Peripheral blood film · field centered on one cell — 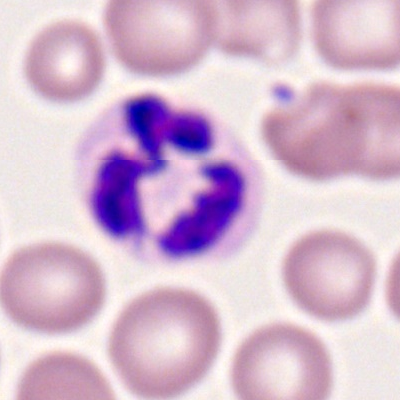The morphological class is neutrophil (segmented).